250 by 250 pixels. Bone marrow smear — 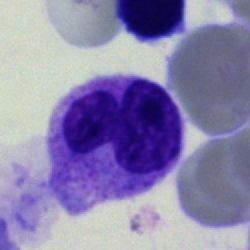 The morphological class is neutrophil (segmented).